MGG-stained · bone marrow aspirate smear · 250×250 — 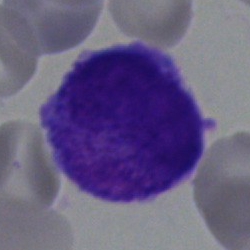 Morphology consistent with a blast cell.